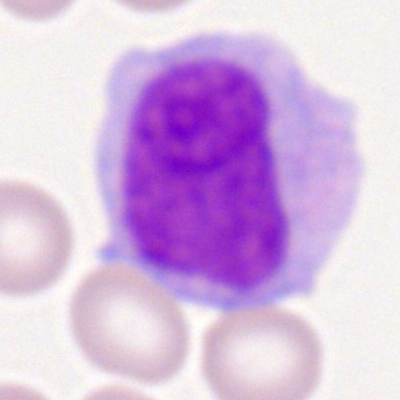 Morphological class — monocyte.